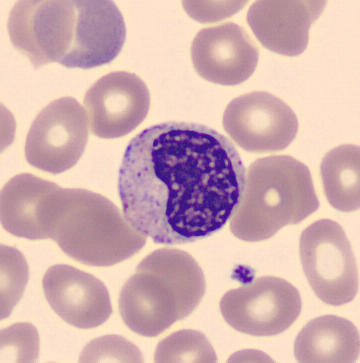
This is a metamyelocyte.
Peripheral blood film. Cropped around one cell.